250×250. Bone marrow aspirate smear. 40× oil immersion — 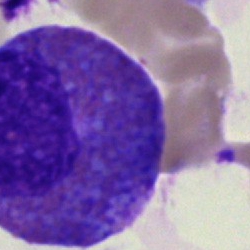 Q: What type of cell is this?
A: Eosinophil.